Bone marrow smear. Single-cell crop.
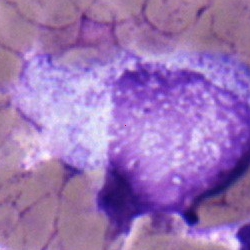Cell type — myelocyte.